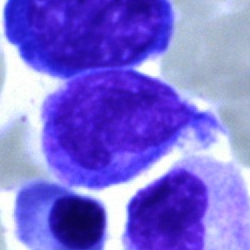 This is an artefact.